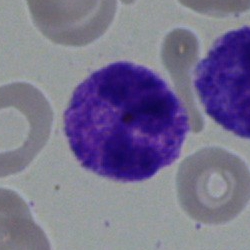Classification — polymorphonuclear neutrophil.